Bone marrow smear · brightfield, 40× oil-immersion objective.
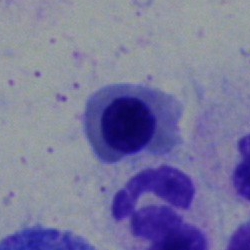A nucleated red blood cell.